Bone marrow smear
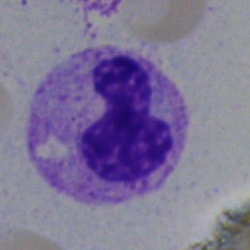 A segmented neutrophil.